Bone marrow smear — 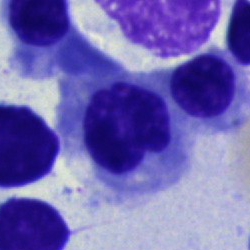 The cell shown is an erythroblast.